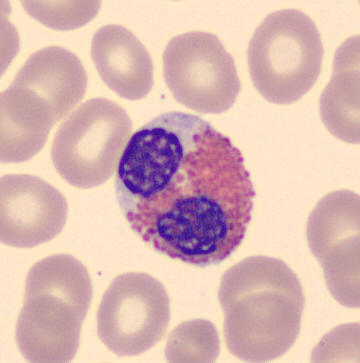

Q: What is shown here?
A: An eosinophil.
Image: Peripheral blood smear.